Peripheral blood smear · 400×400 px:
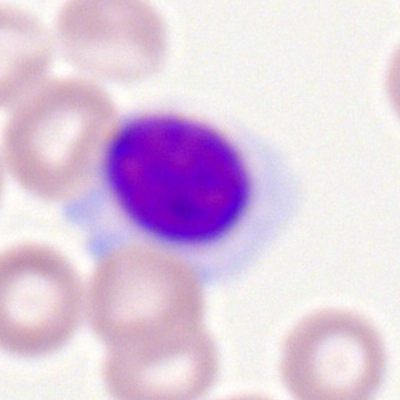 Morphology consistent with a lymphocyte.